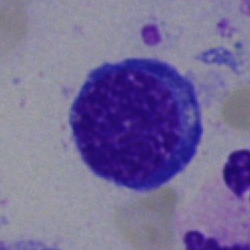
This is a normoblast.